MGG-stained; bone marrow aspirate smear; 40× oil immersion.
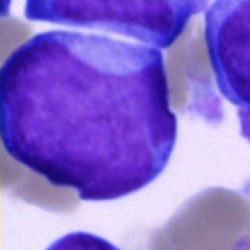
Impression → blast.